Bone marrow smear.
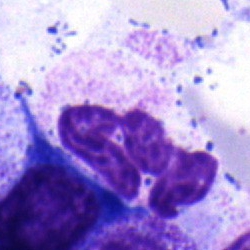

{"cell_type": "neutrophil (segmented)", "lineage": "myeloid"}